Image size 250×250; bone marrow smear.
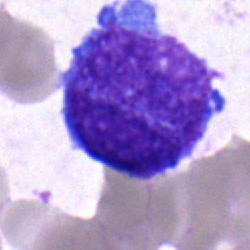{"cell_type": "blast"}